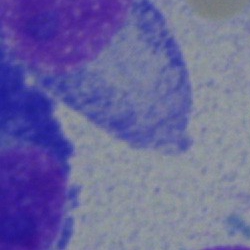A plasmacyte on a bone marrow smear.